May-Grünwald-Giemsa/Pappenheim stain. Bone marrow aspirate smear — 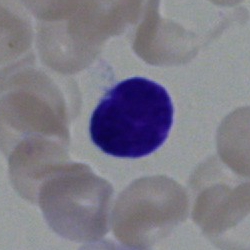 {"cell_type": "lymphocyte", "lineage": "lymphoid"}